Bone marrow smear: 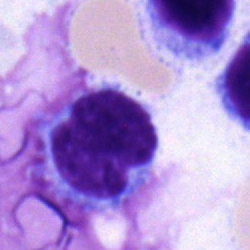Specimen: bone marrow aspirate smear.
Cell: lymphocyte.
Lineage: lymphoid.